MGG-stained. Bone marrow smear
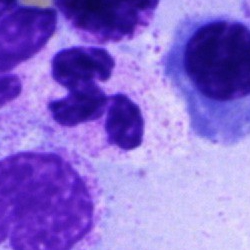

{"cell_type": "segmented neutrophil"}